Peripheral blood film. Romanowsky-stained — 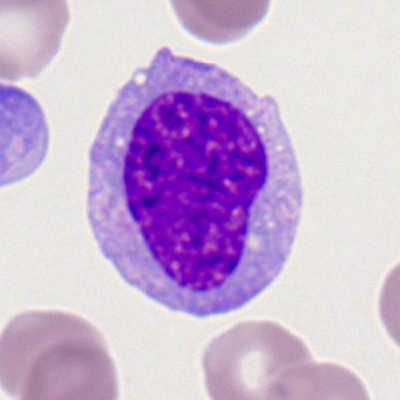
Showing a monocyte.